Bone marrow smear; 250×250:
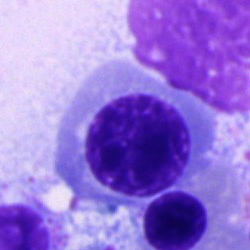Morphological class: nucleated red blood cell.